MGG-stained; bone marrow smear
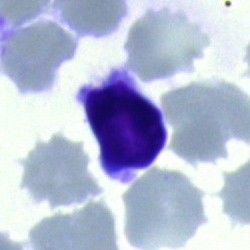 Morphology consistent with a lymphocyte.